Bone marrow smear: 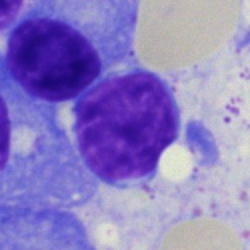 Q: What is the morphological classification of this cell?
A: It is a plasma cell.